250×250 · bone marrow smear · field centered on one cell — 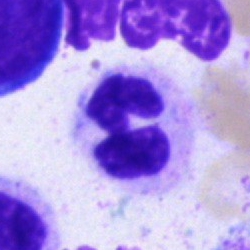

Impression — neutrophil (segmented).